Bone marrow smear: 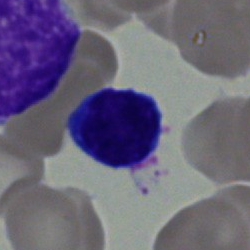 Cell type: lymphocyte.